250 by 250 pixels; MGG-stained; bone marrow aspirate smear:
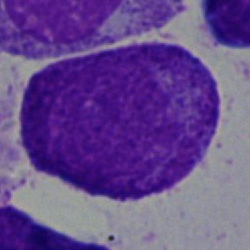

Blast cell.